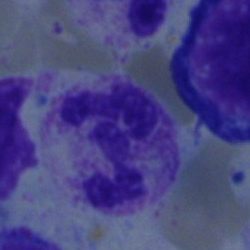
Impression → polymorphonuclear neutrophil.